100× oil immersion; 400 by 400 pixels; peripheral blood film:
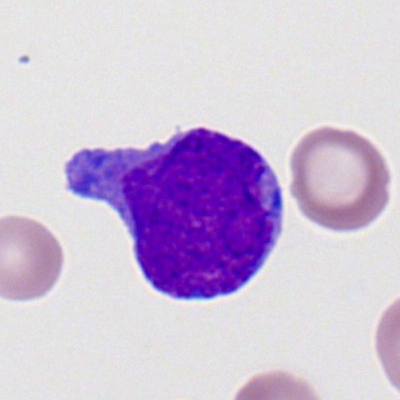
Cell at the center identified as a myeloid blast.